Bone marrow smear — 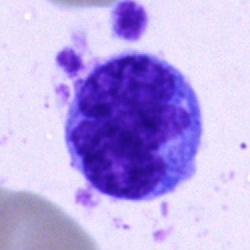Q: What type of cell is this?
A: A monocyte.